Bone marrow aspirate smear. Cell of interest centered in the field:
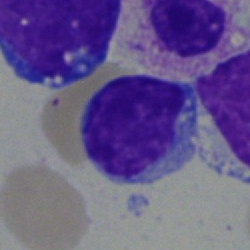
The classification is lymphocyte.